May-Grünwald-Giemsa stain · bone marrow aspirate smear · brightfield, 40× oil-immersion objective: 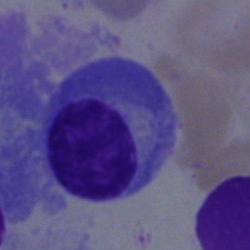 Specimen: bone marrow aspirate smear.
Cell type: plasma cell.
Lineage: lymphoid.